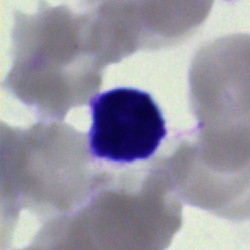

Morphology — lymphocyte.